Bone marrow smear — 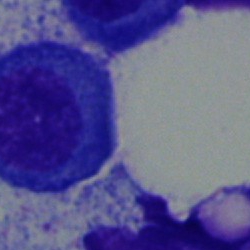Specimen: bone marrow aspirate smear.
Cell: plasmacyte.
Lineage: lymphoid.